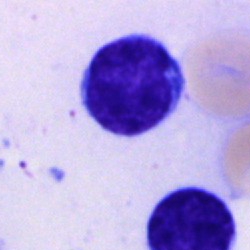Specimen: bone marrow smear.
Classification: lymphocyte.
Lineage: lymphoid.